Bone marrow aspirate smear. 250×250 px — 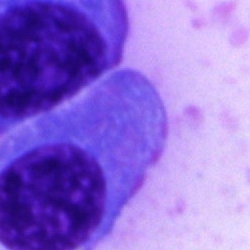 Specimen: bone marrow aspirate smear.
Cell type: plasma cell.
Lineage: lymphoid.